40× objective, oil immersion; bone marrow smear — 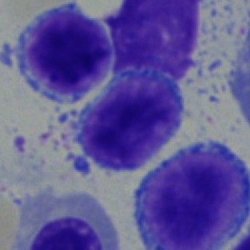Q: What is shown here?
A: This is a lymphocyte.